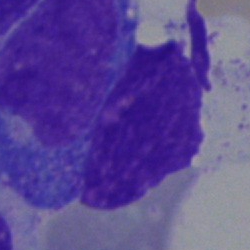Cell at the center identified as an artefact.